Field centered on one cell · bone marrow smear.
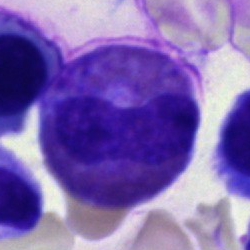 The cell shown is an eosinophil.